Bone marrow aspirate smear · single-cell crop — 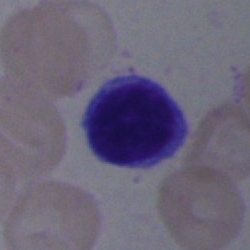
{"cell_type": "lymphocyte"}